Romanowsky stain; peripheral blood smear
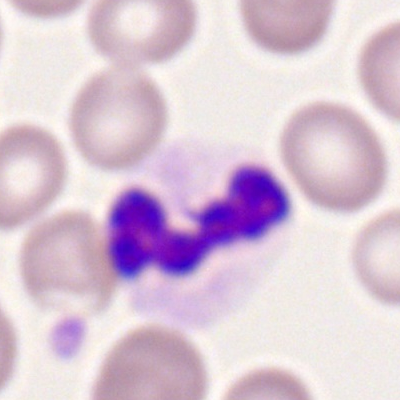Cell type — neutrophil (segmented).